Bone marrow smear:
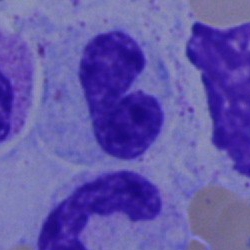
Q: Identify the cell.
A: A neutrophil (segmented).